Bone marrow aspirate smear:
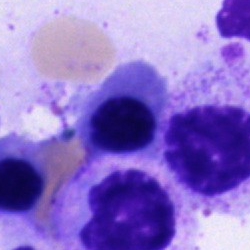{"cell_type": "normoblast", "lineage": "erythroid"}